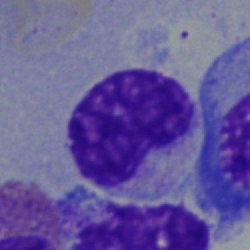 Single-cell crop from a bone marrow smear: metamyelocyte.